Field centered on one cell. Bone marrow smear. May-Grünwald-Giemsa/Pappenheim stain:
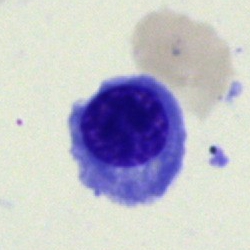Cell: normoblast.